Single-cell crop · bone marrow aspirate smear: 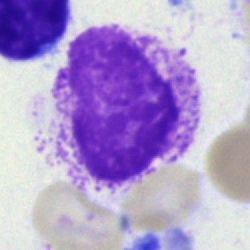

Classification — artifact.